Bone marrow smear.
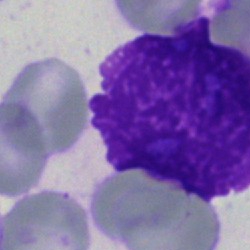

Cell = artefact.